Bone marrow smear — 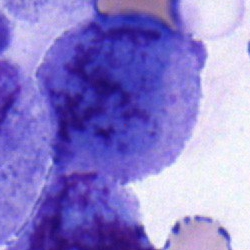 Classification: blast.